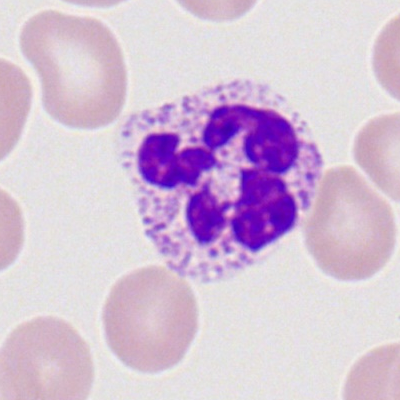Peripheral blood smear showing a segmented neutrophil.